Bone marrow smear — 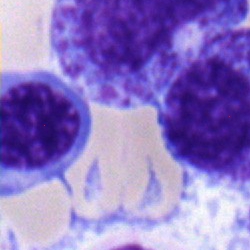

This is an erythroblast.